Bone marrow aspirate smear; May-Grünwald-Giemsa/Pappenheim stain
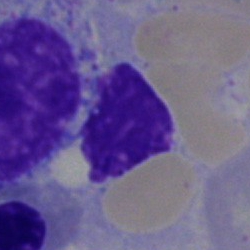 An artifact.